Brightfield microscopy, 40× oil immersion; bone marrow aspirate smear; image size 250×250: 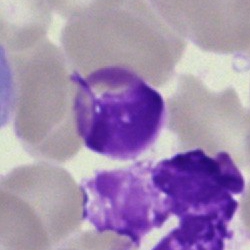Q: What is shown here?
A: This is an artifact.